400 by 400 pixels · 100× oil immersion · peripheral blood film
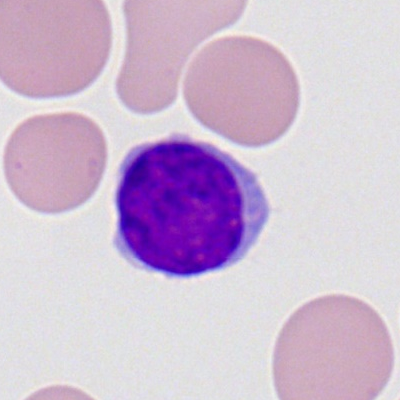

Impression — lymphocyte.